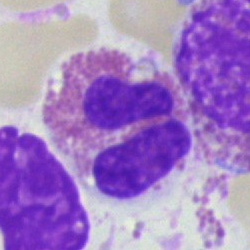 An eosinophilic granulocyte.